Peripheral blood smear — 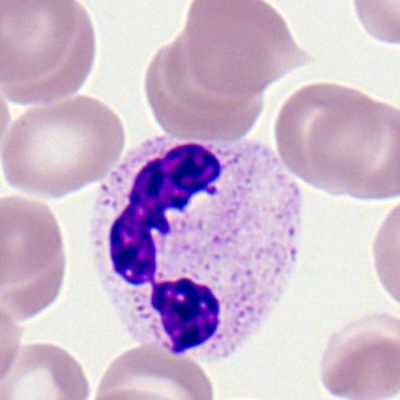Showing a polymorphonuclear neutrophil.